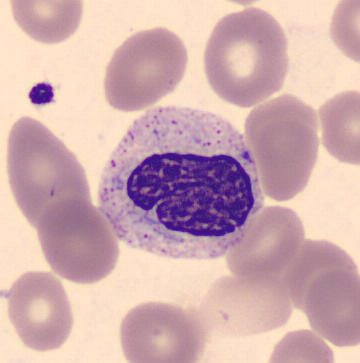 Imaged on a CellaVision DM96 analyser · 360×363.
Specimen: peripheral blood film.
Morphological class: metamyelocyte.
Lineage: myeloid.